Peripheral blood smear: 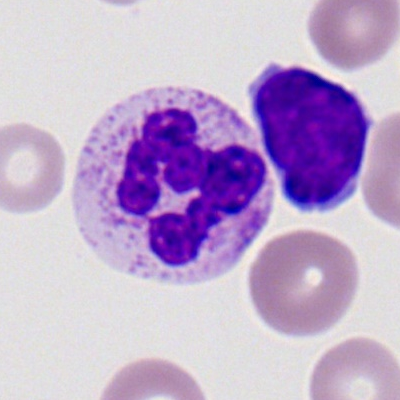
Specimen: peripheral blood film.
Classification: neutrophil (segmented).
Lineage: myeloid.